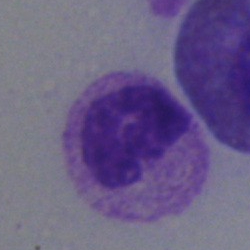

Cell type = neutrophil (band).